Cropped around one cell. Bone marrow aspirate smear:
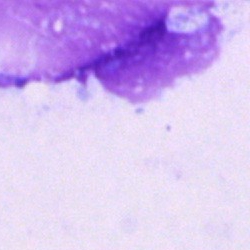The cell shown is an artifact.